Bone marrow aspirate smear
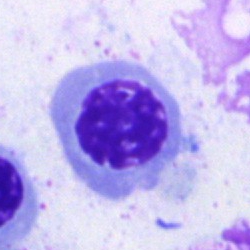 Morphology — basophil.